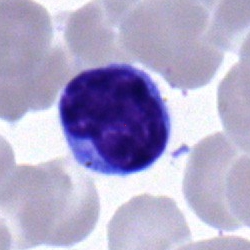
Q: What type of cell is this?
A: This is a lymphocyte.